Peripheral blood film · CellaVision DM96 · 360 by 363 pixels — 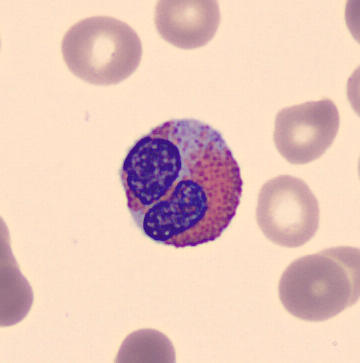 Identified as an eosinophilic granulocyte.